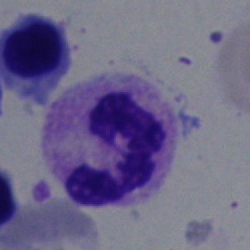

A neutrophil (segmented).